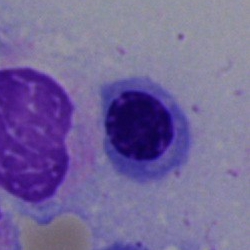Bone marrow smear showing a nucleated red cell.